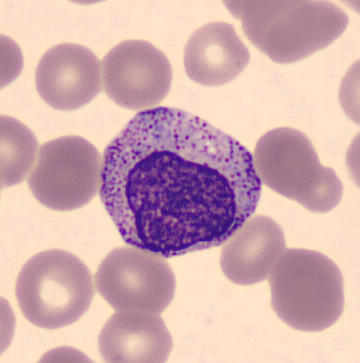

Impression — myelocyte.